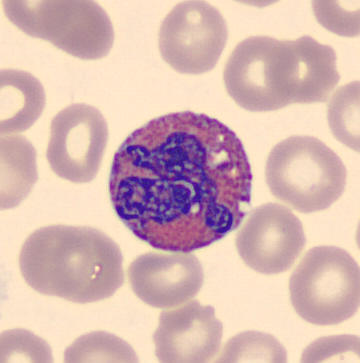
Q: What is the morphological classification of this cell?
A: An eosinophilic granulocyte.